Cell of interest centered in the field; peripheral blood smear.
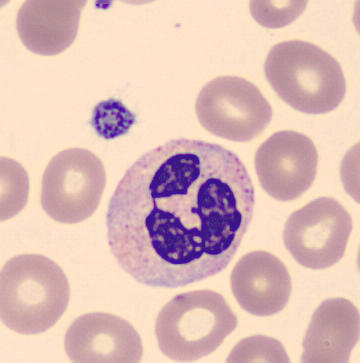 Impression → polymorphonuclear neutrophil.